Bone marrow smear:
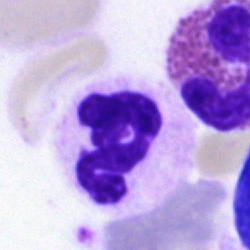
Classification: segmented neutrophil.